Bone marrow smear:
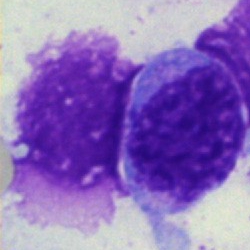

Morphology — monocyte.